Peripheral blood smear: 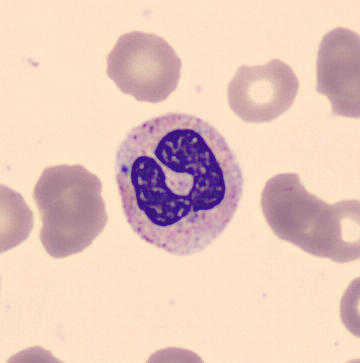

Specimen: peripheral blood film.
Cell type: stab cell.
Lineage: myeloid.